May-Grünwald-Giemsa stain; bone marrow smear:
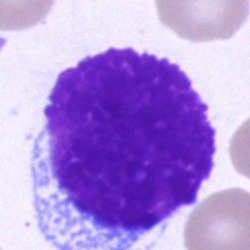 The cell is unidentifiable cell.